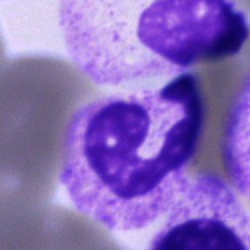Impression — neutrophil (segmented).